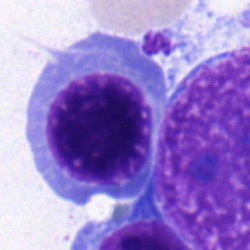A nucleated red blood cell.